Bone marrow aspirate smear — 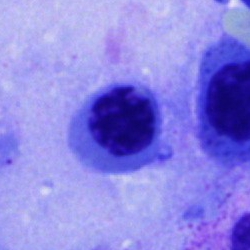

A normoblast.